Bone marrow smear: 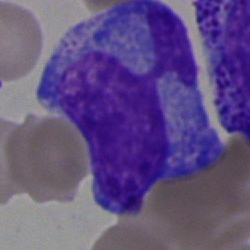

Cell — unidentifiable cell.